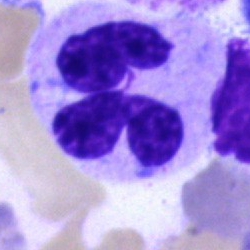 {"cell_type": "polymorphonuclear neutrophil"}